Bone marrow aspirate smear: 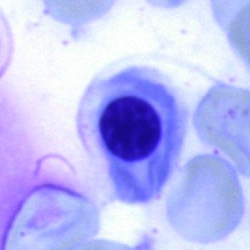 Q: What is the morphological classification of this cell?
A: Normoblast.